Bone marrow smear — 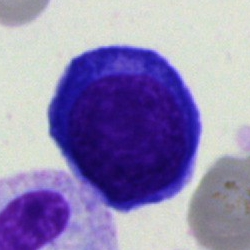
Q: What type of cell is this?
A: A normoblast.